Bone marrow smear:
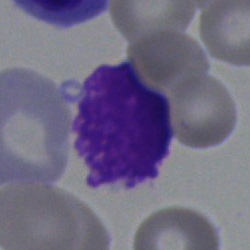Morphological class — artifact.